Field centered on one cell · image size 360×363 · peripheral blood film.
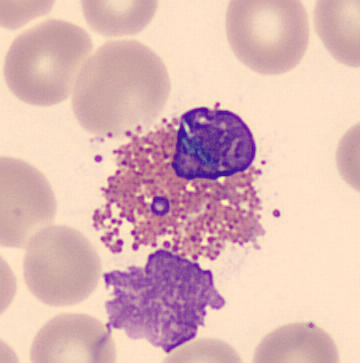{"cell_type": "eosinophil", "lineage": "myeloid"}